Bone marrow aspirate smear — 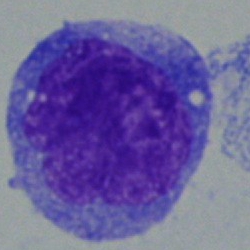Classification: blast.